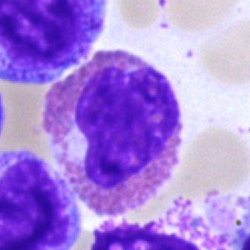

The classification is eosinophil.